Bone marrow smear; May-Grünwald-Giemsa/Pappenheim stain — 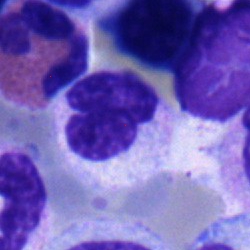

Cell at the center identified as a neutrophil (segmented).